Field centered on one cell; bone marrow aspirate smear: 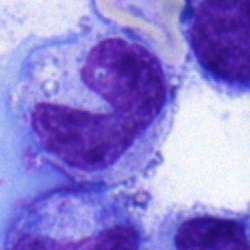 Showing a band-form neutrophil.